Bone marrow aspirate smear:
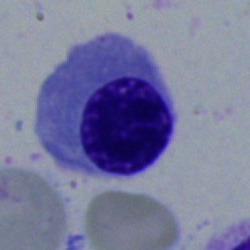

A nucleated red cell.